250×250 px; bone marrow aspirate smear; Pappenheim-stained
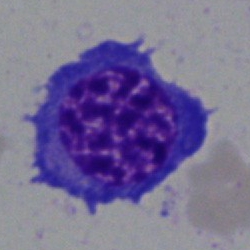
Morphology consistent with a nucleated red blood cell.